40× oil immersion. Bone marrow smear. Single-cell crop: 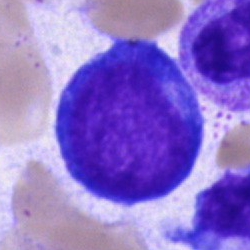 Q: What type of cell is this?
A: This is a proerythroblast.